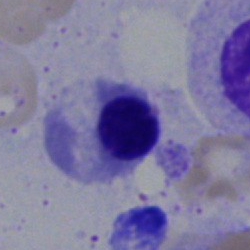
Q: Identify the cell.
A: Normoblast.